Bone marrow aspirate smear. Image size 250×250. 40× objective, oil immersion
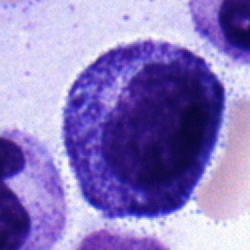

The cell shown is a promyelocyte.